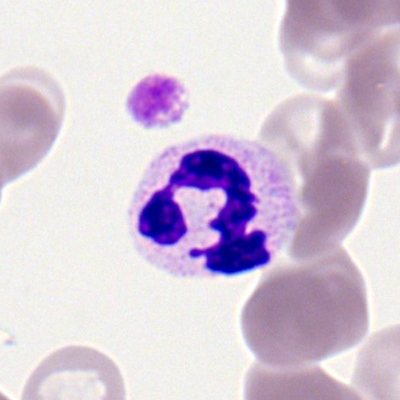

Q: Which cell type is shown here?
A: This is a segmented neutrophil.